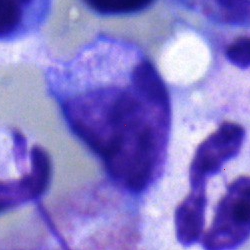
Q: What cell is this?
A: It is a myelocyte.